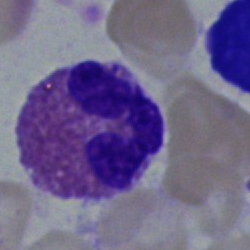

The cell is eosinophil.